Romanowsky stain; 400 by 400 pixels; peripheral blood film: 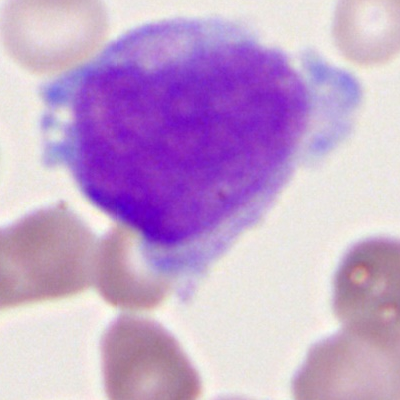
Specimen: peripheral blood film.
Morphological class: monocyte.